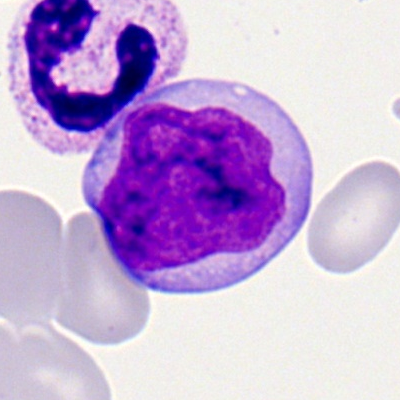The cell type is myeloid blast.